Single-cell crop · bone marrow smear.
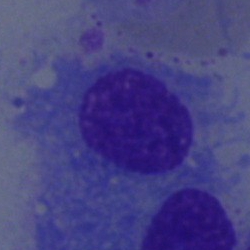The cell shown is a plasmacyte.